Bone marrow smear; brightfield, 40× oil-immersion objective; 250×250 — 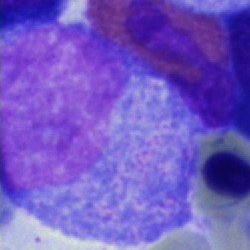 Morphology consistent with a progranulocyte.